Bone marrow aspirate smear · brightfield, 40× oil-immersion objective — 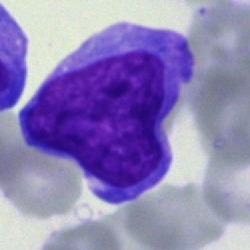

Blast cell.